Bone marrow aspirate smear: 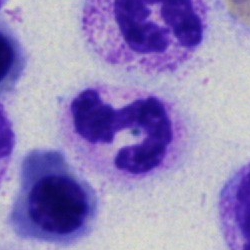 Cell = polymorphonuclear neutrophil.